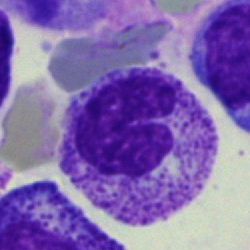
Cell at the center identified as a band neutrophil.